Bone marrow aspirate smear: 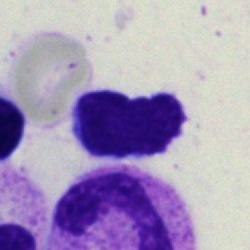 Q: Which cell type is shown here?
A: It is a lymphocyte.